Bone marrow smear: 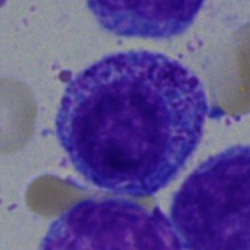 A myelocyte.